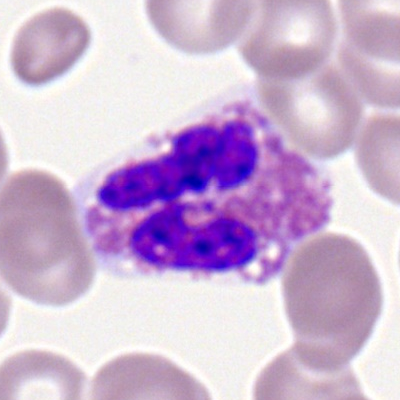
Single-cell crop from a peripheral blood smear: eosinophilic granulocyte.